Bone marrow smear:
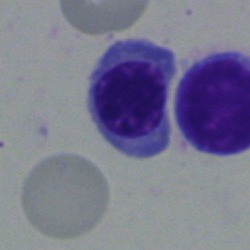 Cell type = nucleated red blood cell.